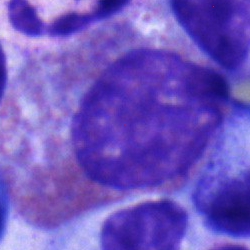

This is an eosinophil.